Peripheral blood smear; 400×400; Romanowsky-type stain — 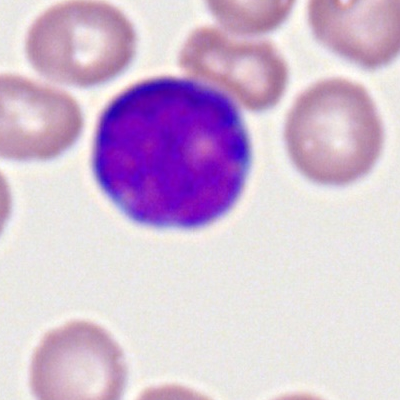
Cell — typical lymphocyte.